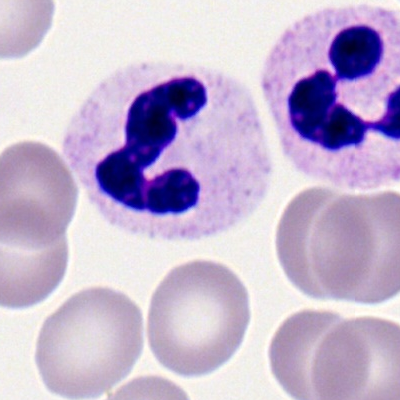

Morphology — segmented neutrophil.